Bone marrow aspirate smear: 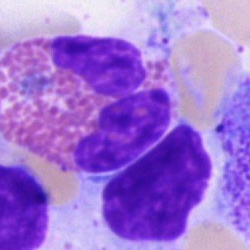 Eosinophil.